Image size 250×250; bone marrow smear — 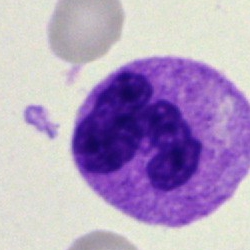

Morphological class — neutrophil (segmented).